Peripheral blood film · 400 by 400 pixels · 100× objective, oil immersion: 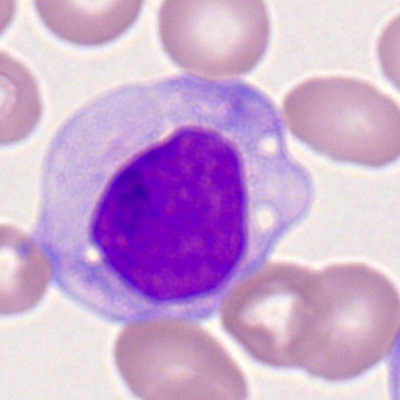 Impression — monocyte.